Peripheral blood film. 100× oil immersion — 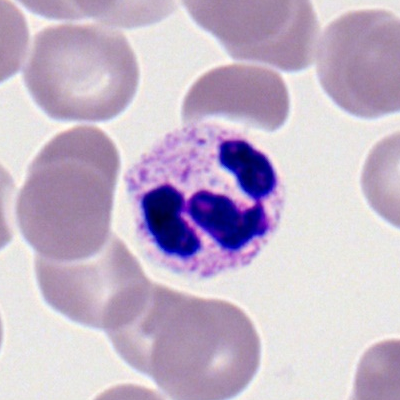

Neutrophil (segmented).